Bone marrow smear:
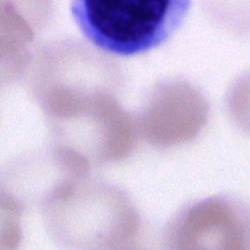
Cell type = unidentifiable cell.